Bone marrow smear:
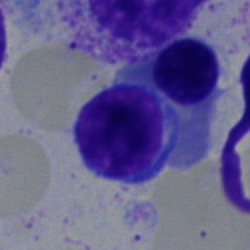Specimen: bone marrow smear.
Morphological class: lymphocyte.